Peripheral blood smear — 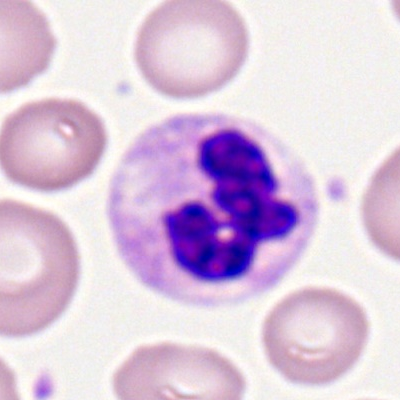
Specimen: peripheral blood film.
Classification: neutrophil (segmented).
Lineage: myeloid.